Bone marrow smear
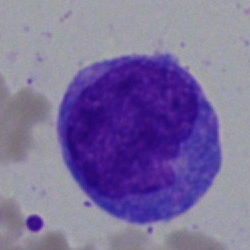 Cell — monocyte.